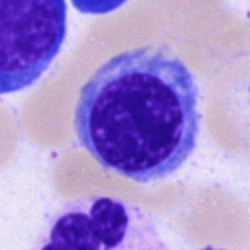

Cell type: normoblast.